May-Grünwald-Giemsa/Pappenheim stain. Bone marrow smear.
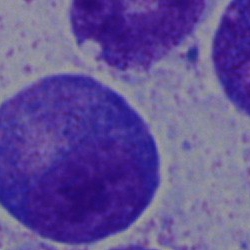

Cell at the center identified as a progranulocyte.